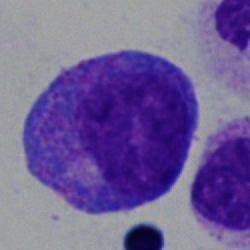

Bone marrow smear showing a progranulocyte.